Field centered on one cell · bone marrow smear.
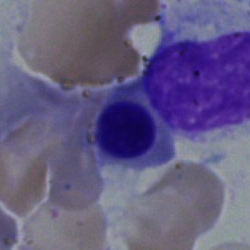
This is a nucleated red blood cell.